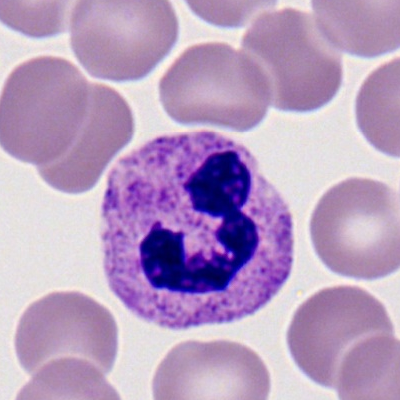
The cell shown is a neutrophil (segmented).